Bone marrow smear; 40× objective, oil immersion: 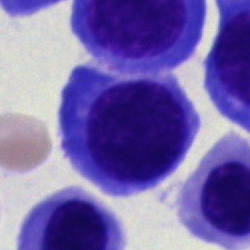Nucleated red blood cell.